Bone marrow aspirate smear.
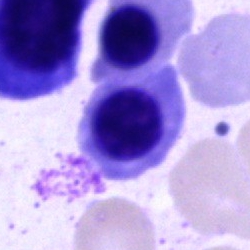
Classification: erythroblast.